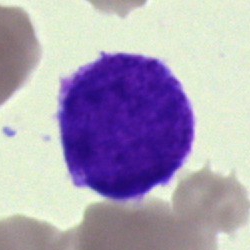

This is a blast cell.